Bone marrow smear. 250 by 250 pixels: 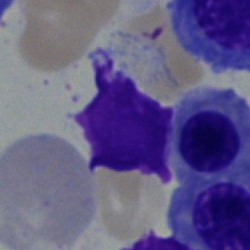

Showing a nucleated red blood cell.